Bone marrow smear:
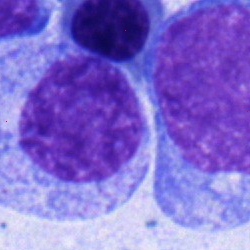
Nucleated red blood cell.